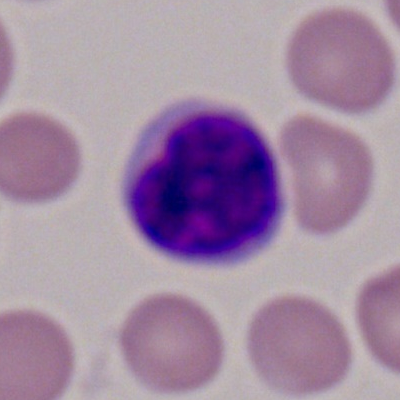

Peripheral blood smear showing a typical lymphocyte.